Bone marrow aspirate smear.
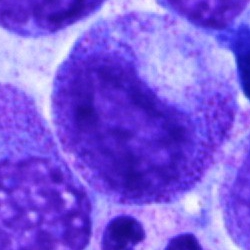 Morphological class = promyelocyte.